Peripheral blood smear. M8 digital microscope (Precipoint), 100× oil immersion:
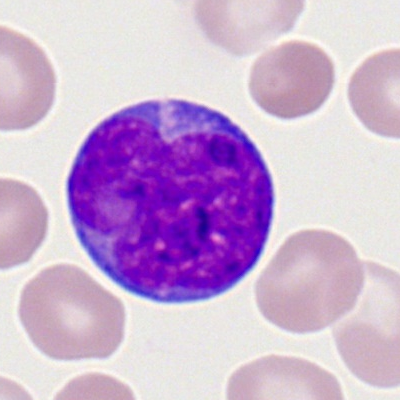 The cell type is myeloid blast.